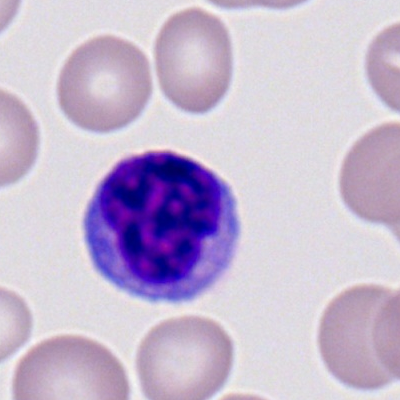
Impression — typical lymphocyte.